Bone marrow smear.
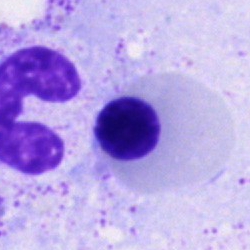Morphology — nucleated red blood cell.